Bone marrow aspirate smear; field centered on one cell:
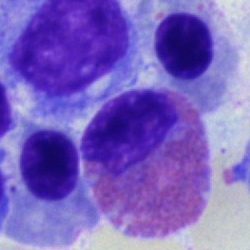 Q: What cell is this?
A: Eosinophil.